Field centered on one cell · bone marrow smear — 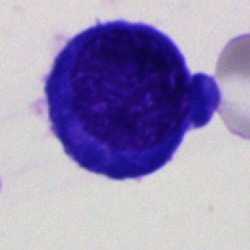
Morphological class: nucleated red blood cell.